Bone marrow aspirate smear — 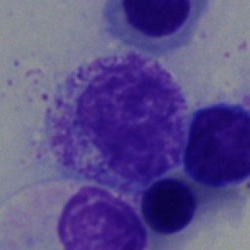
Morphology — myelocyte.